Bone marrow smear.
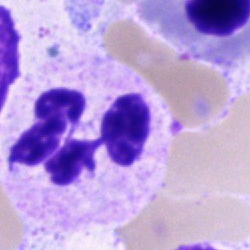
Morphology consistent with a neutrophil (segmented).